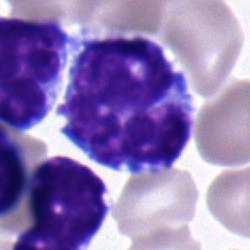

Bone marrow smear showing a lymphocyte.